Bone marrow smear
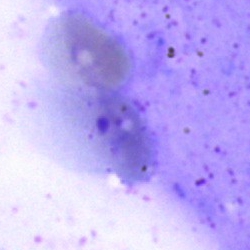Morphology consistent with an artefact.